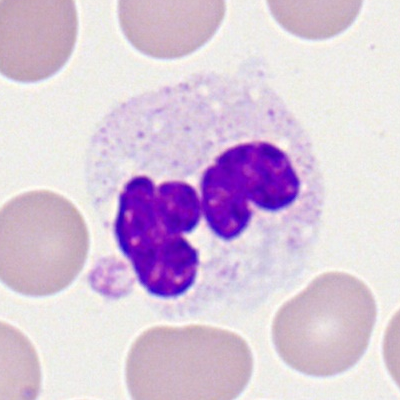

Peripheral blood film, cell at the center — neutrophil (segmented).